Bone marrow aspirate smear: 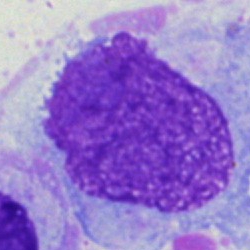

{"cell_type": "artifact"}